Bone marrow aspirate smear. 40× objective, oil immersion. Image size 250×250.
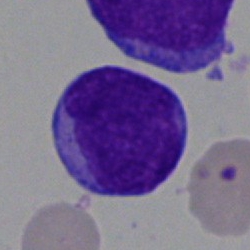

Q: What is the morphological classification of this cell?
A: It is a blast.